Bone marrow smear:
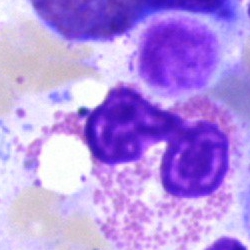
Cell at the center identified as an eosinophilic granulocyte.